May-Grünwald-Giemsa stain; bone marrow aspirate smear.
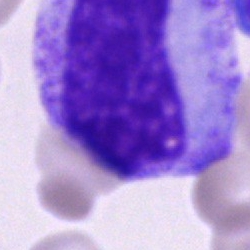A promyelocyte.